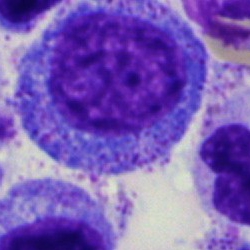

A progranulocyte.